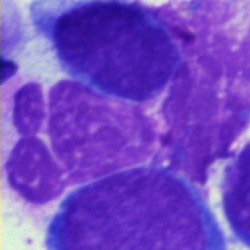
Cell at the center identified as an artifact.